Field centered on one cell · peripheral blood smear · 400×400 px
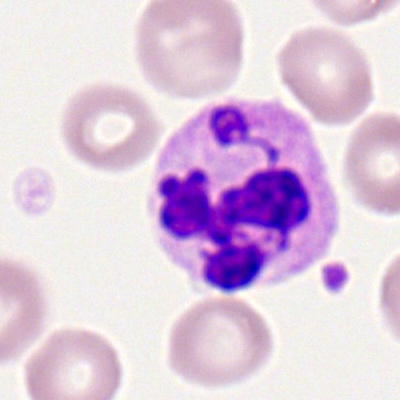 Specimen: peripheral blood smear.
Classification: segmented neutrophil.
Lineage: myeloid.